Bone marrow aspirate smear · 40× objective, oil immersion:
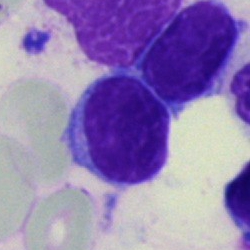

Cell — lymphocyte.